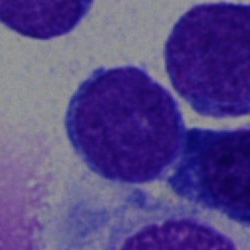

Cell at the center identified as a lymphocyte.